MGG-stained · bone marrow smear:
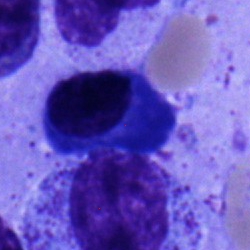

The cell type is normoblast.